Bone marrow aspirate smear; cropped around one cell; brightfield microscopy, 40× oil immersion — 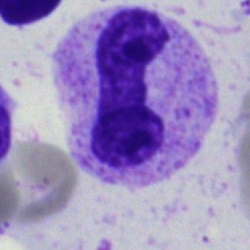
This is a band-form neutrophil.